Brightfield microscopy, 40× oil immersion; bone marrow aspirate smear.
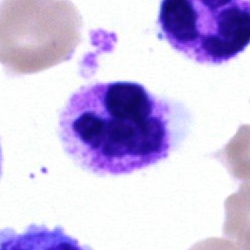Showing a polymorphonuclear neutrophil.